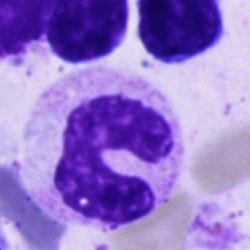 Morphology — stab cell.